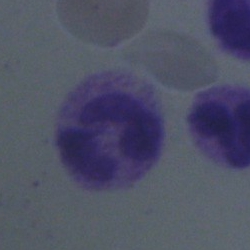 Q: Identify the cell.
A: It is an unidentifiable cell.